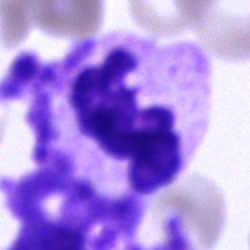

A polymorphonuclear neutrophil.